Bone marrow aspirate smear: 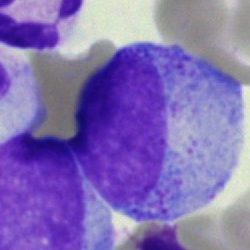Morphology → progranulocyte.